Cell of interest centered in the field; 40× oil immersion; bone marrow aspirate smear: 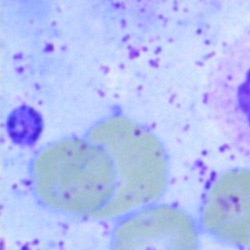

The cell is artifact.